Bone marrow smear; image size 250×250:
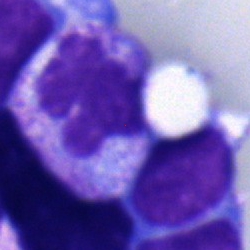
Q: What is shown here?
A: It is a polymorphonuclear neutrophil.